Bone marrow aspirate smear:
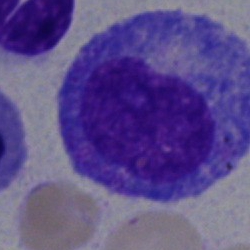
Specimen: bone marrow smear.
Morphological class: promyelocyte.
Lineage: myeloid.